Pappenheim-stained · cell of interest centered in the field · bone marrow smear — 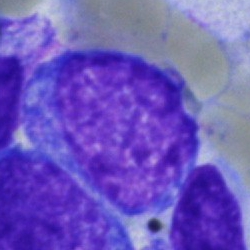 Q: What cell is this?
A: A blast cell.